Bone marrow aspirate smear · image size 250×250 · Pappenheim-stained: 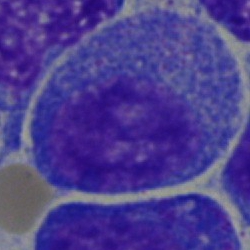 The cell shown is a progranulocyte.